MGG-stained; bone marrow aspirate smear — 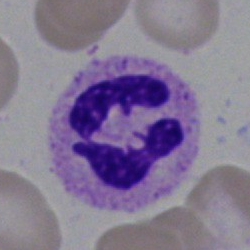Q: What cell is this?
A: This is a polymorphonuclear neutrophil.